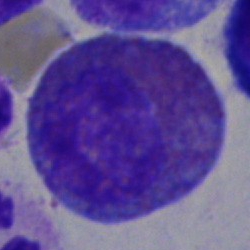
Q: What is shown here?
A: This is an eosinophil.